250 by 250 pixels · bone marrow smear — 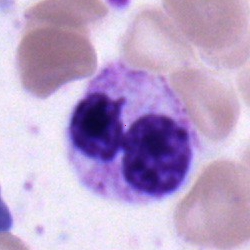Specimen: bone marrow aspirate smear.
Cell type: segmented neutrophil.
Lineage: myeloid.